Bone marrow smear: 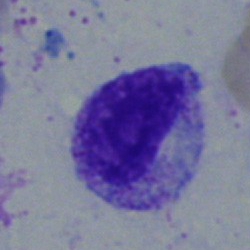

Myelocyte.